Bone marrow smear · image size 250×250.
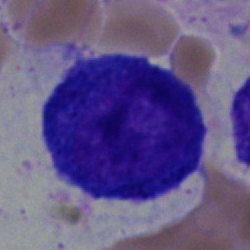Showing a progranulocyte.